Bone marrow aspirate smear.
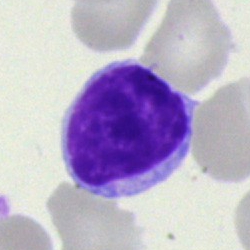

The morphological class is lymphocyte.